Bone marrow smear; 250×250 px: 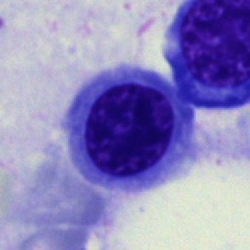This is a nucleated red cell.